Bone marrow smear
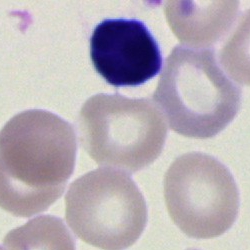
Morphology consistent with a lymphocyte.